40× objective, oil immersion. Bone marrow smear.
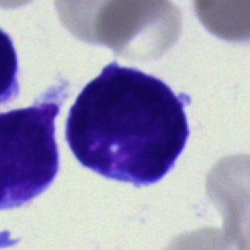Q: What is the morphological classification of this cell?
A: This is a blast.